Cell of interest centered in the field · bone marrow smear — 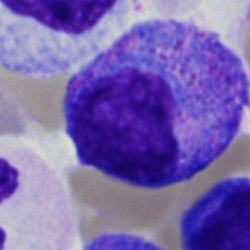 This is a progranulocyte.